Bone marrow smear
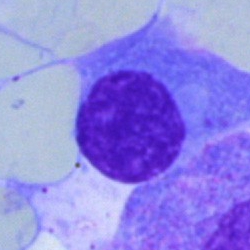Showing a plasma cell.